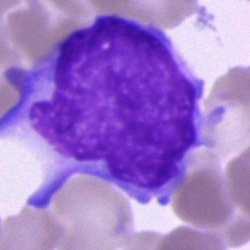{"cell_type": "blast"}